Bone marrow aspirate smear:
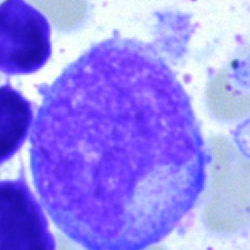 Classification: promyelocyte.